Field centered on one cell. Peripheral blood smear:
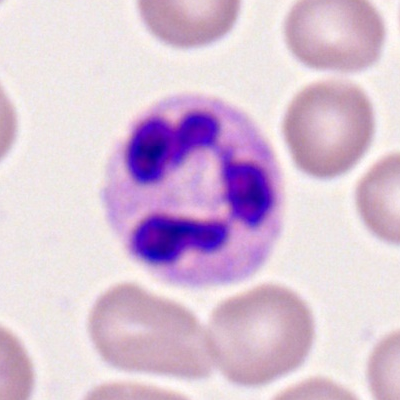Cell at the center identified as a neutrophil (segmented).